Cropped around one cell. Bone marrow aspirate smear: 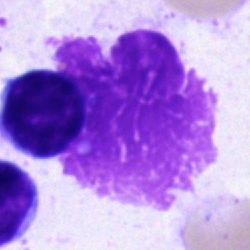
An artefact.